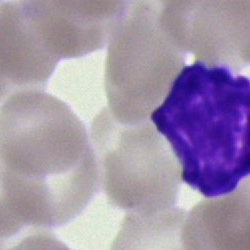
Specimen: bone marrow smear.
Classification: lymphocyte.